Bone marrow smear; May-Grünwald-Giemsa/Pappenheim stain
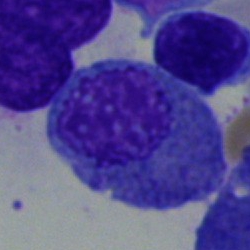 Q: What is shown here?
A: This is an eosinophilic granulocyte.